Bone marrow aspirate smear.
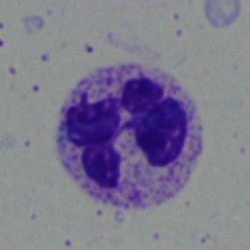 The cell shown is a neutrophil (segmented).